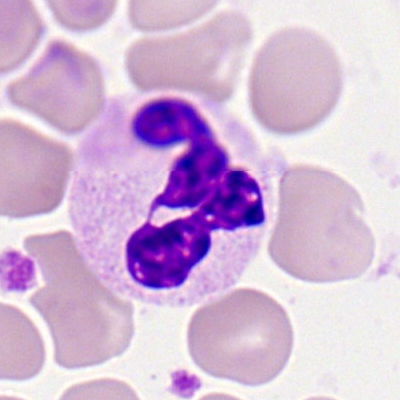

Single-cell crop from a peripheral blood smear: polymorphonuclear neutrophil.